Peripheral blood film · 400 by 400 pixels:
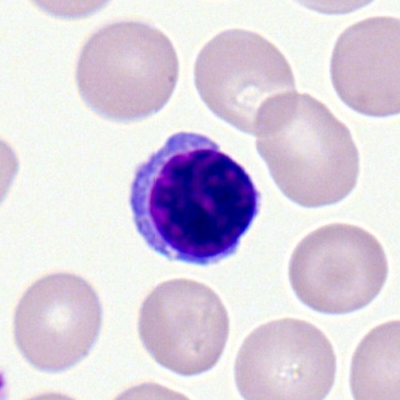 Cell type — typical lymphocyte.